Bone marrow aspirate smear · Pappenheim-stained.
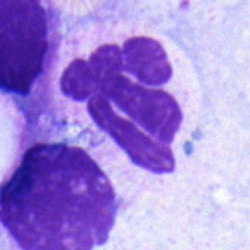 Specimen: bone marrow aspirate smear.
Cell: polymorphonuclear neutrophil.
Lineage: myeloid.